Bone marrow aspirate smear: 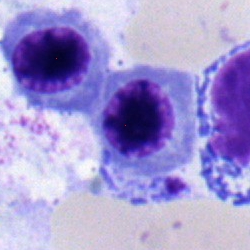 Showing a nucleated red blood cell.